Image size 250×250. Bone marrow aspirate smear — 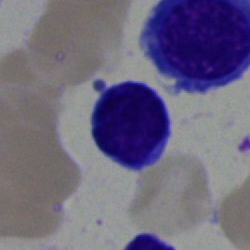
Q: What is shown here?
A: It is a lymphocyte.